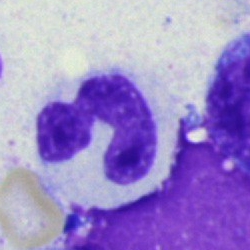

Polymorphonuclear neutrophil.